Bone marrow smear; Pappenheim-stained — 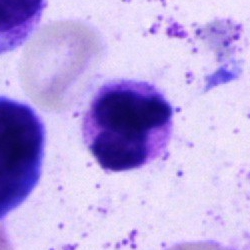
Morphology consistent with a neutrophil (segmented).